Single-cell crop · bone marrow smear · 250×250.
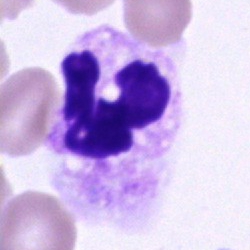
Cell type — neutrophil (segmented).